Bone marrow aspirate smear
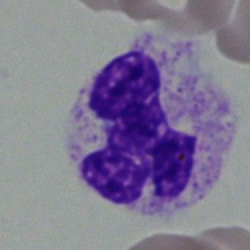This is a polymorphonuclear neutrophil.